Bone marrow smear. Brightfield microscopy, 40× oil immersion. 250×250: 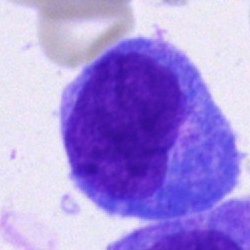
Specimen: bone marrow smear.
Cell: blast cell.